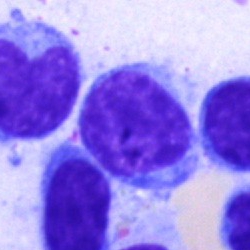

Morphological class: lymphocyte.